Bone marrow aspirate smear: 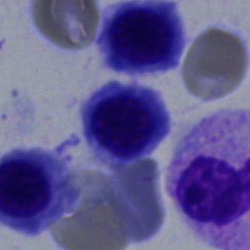 Cell type = erythroblast.